Bone marrow aspirate smear
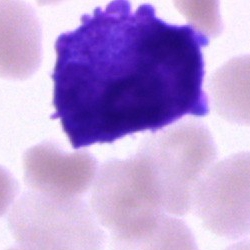Blast.